Bone marrow aspirate smear · 250 by 250 pixels — 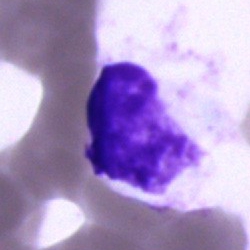Morphological class — artifact.